Pappenheim-stained · bone marrow smear · single-cell crop — 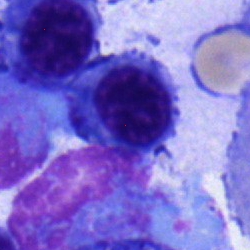 This is a nucleated red cell.